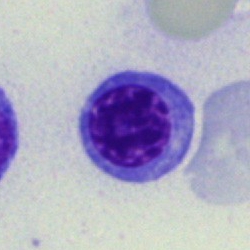

Specimen: bone marrow smear.
Morphological class: nucleated red cell.